Bone marrow smear; cropped around one cell
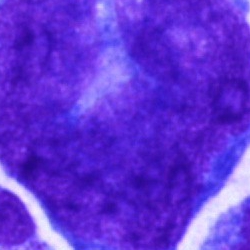Cell at the center identified as an artefact.